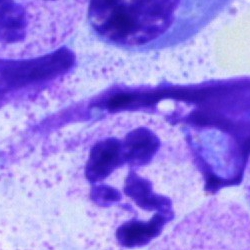
Specimen: bone marrow smear.
Morphological class: neutrophil (segmented).